Bone marrow smear
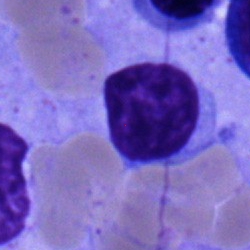

Morphological class: lymphocyte.